Bone marrow smear — 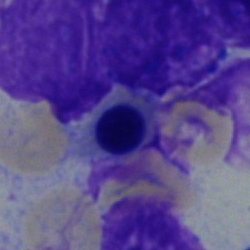Q: Identify the cell.
A: It is a normoblast.